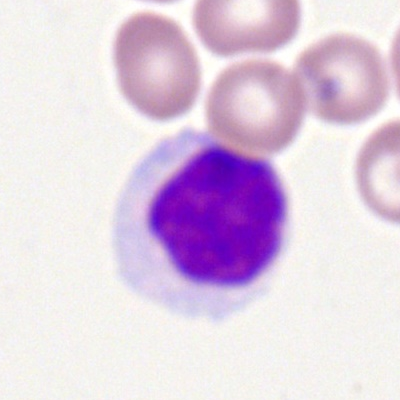 A lymphocyte on a peripheral blood smear.